Bone marrow smear:
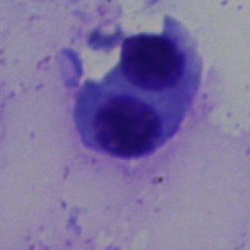
This is a nucleated red blood cell.